Bone marrow smear.
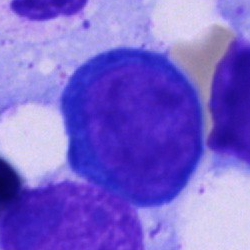

Showing a pronormoblast.